Romanowsky-type stain. 400×400. Peripheral blood film:
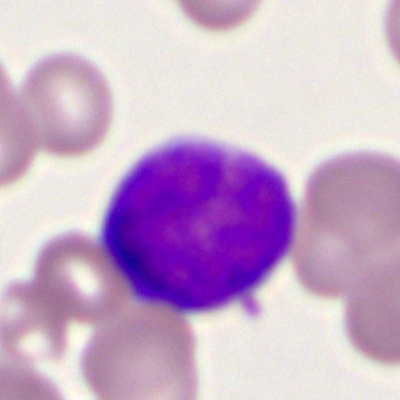 The cell type is myeloblast.